Bone marrow aspirate smear: 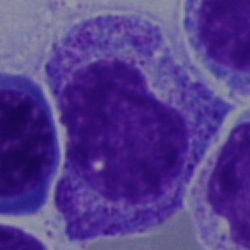 Cell: myelocyte.